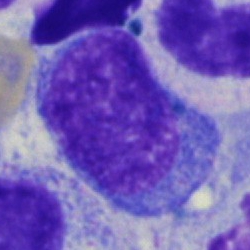

Q: What is shown here?
A: This is a blast.